Bone marrow smear — 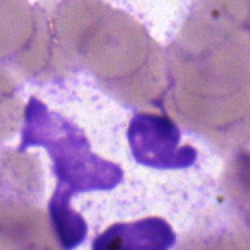

Morphology consistent with a neutrophil (segmented).